Bone marrow aspirate smear — 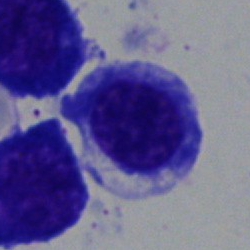 Q: What is the morphological classification of this cell?
A: It is a nucleated red blood cell.